Bone marrow aspirate smear; 40× oil immersion; image size 250×250:
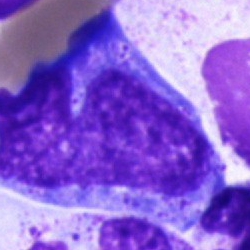Specimen: bone marrow aspirate smear.
Morphological class: blast.